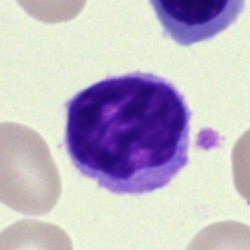 Specimen: bone marrow aspirate smear.
Cell type: lymphocyte.